Brightfield, 40× oil-immersion objective. Bone marrow smear
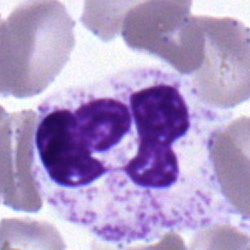 Classification — neutrophil (segmented).